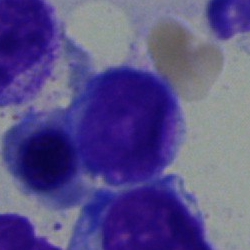
Q: What cell is this?
A: Lymphocyte.